Field centered on one cell · bone marrow smear:
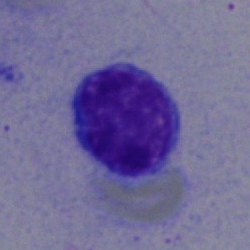

Cell type = lymphocyte.